Bone marrow smear: 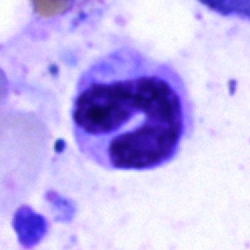Classification — band neutrophil.